Bone marrow smear — 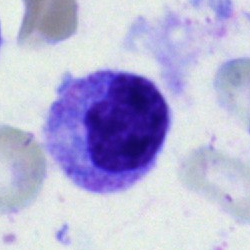
Morphology consistent with a myelocyte.